Bone marrow aspirate smear. May-Grünwald-Giemsa stain.
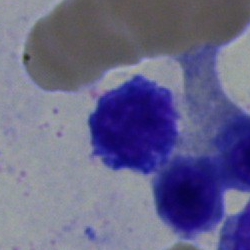Q: What type of cell is this?
A: It is a lymphocyte.